Pappenheim-stained · bone marrow aspirate smear: 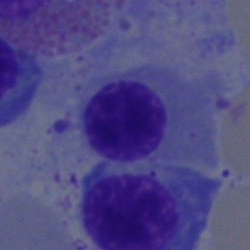
Q: What cell is this?
A: This is an erythroblast.